250×250 px. May-Grünwald-Giemsa stain. Bone marrow aspirate smear:
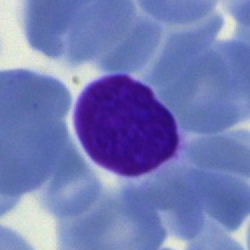
This is a lymphocyte.